Single-cell crop · bone marrow smear
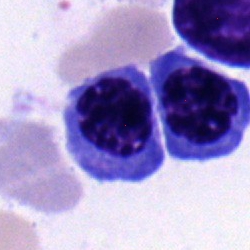 A nucleated red cell.